Single-cell crop. Bone marrow aspirate smear:
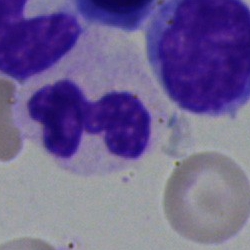Q: What is shown here?
A: This is a segmented neutrophil.